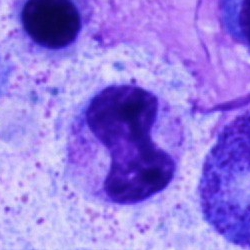Q: What cell is this?
A: Stab cell.